Bone marrow aspirate smear; Pappenheim-stained:
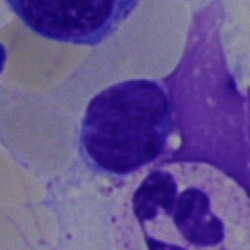 Morphology — lymphocyte.